400×400 px. 100× oil immersion, 14.14 px/µm. Peripheral blood smear
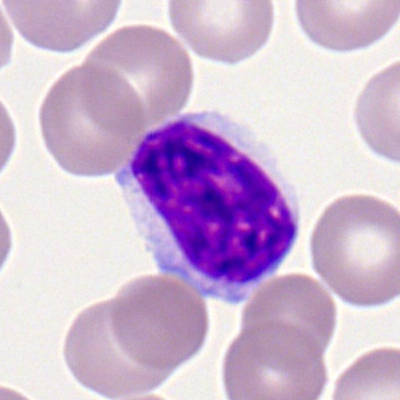 Morphological class = typical lymphocyte.